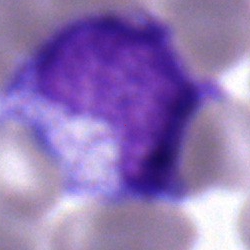The cell shown is a metamyelocyte.